Bone marrow aspirate smear · 40× objective, oil immersion.
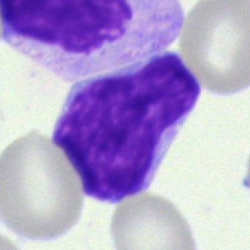A blast.